250×250 · Pappenheim-stained · bone marrow smear:
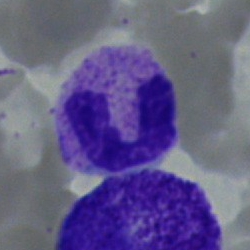Morphology — band neutrophil.